Bone marrow aspirate smear — 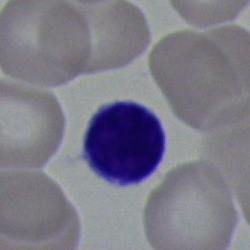Lymphocyte.